Bone marrow aspirate smear
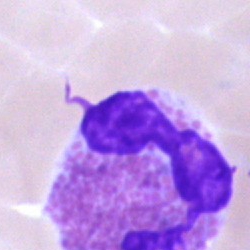
Cell — eosinophil.